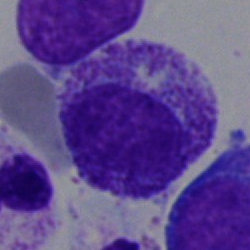 A myelocyte on a bone marrow smear.